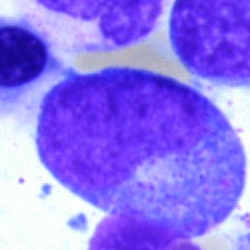Cell type — promyelocyte.